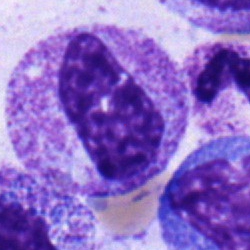A neutrophil (band).